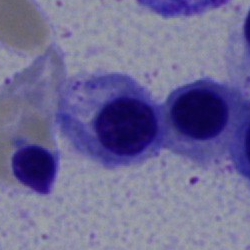Q: What is shown here?
A: It is an erythroblast.